MGG-stained · bone marrow smear — 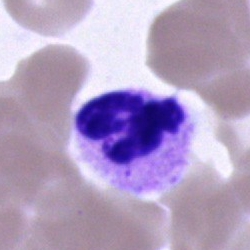 Q: What is the morphological classification of this cell?
A: This is a segmented neutrophil.